Romanowsky-stained · peripheral blood film: 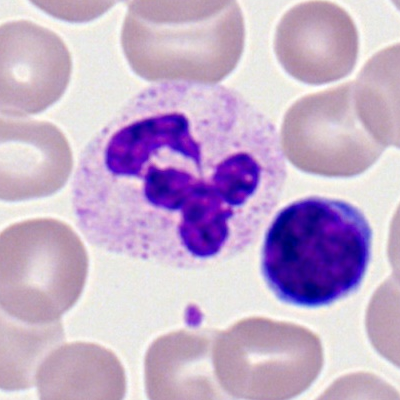

The cell shown is a polymorphonuclear neutrophil.